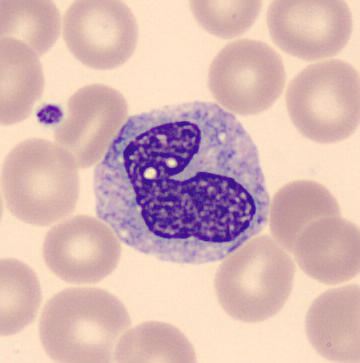
Peripheral blood film, cell at the center — monocyte.